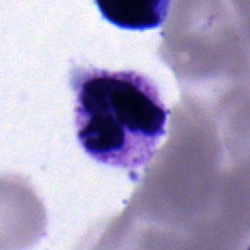 Specimen: bone marrow aspirate smear.
Cell type: segmented neutrophil.
Lineage: myeloid.